Bone marrow aspirate smear: 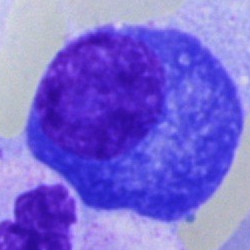Showing a plasma cell.